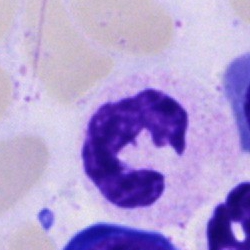Classification: polymorphonuclear neutrophil.